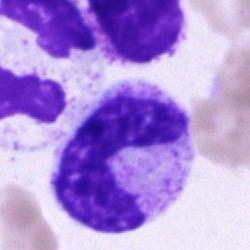Specimen: bone marrow smear.
Classification: stab cell.